Single-cell crop; peripheral blood film
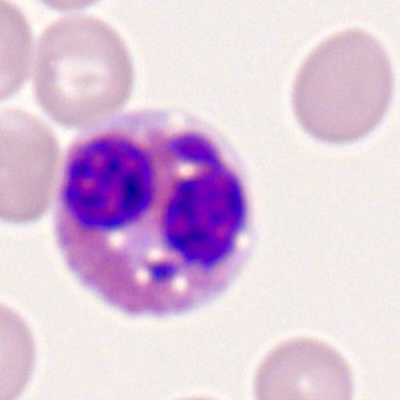

The morphological class is eosinophil.